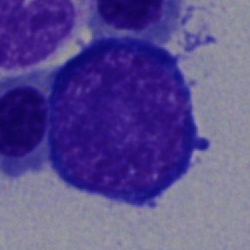 Classification = nucleated red blood cell.